Peripheral blood smear:
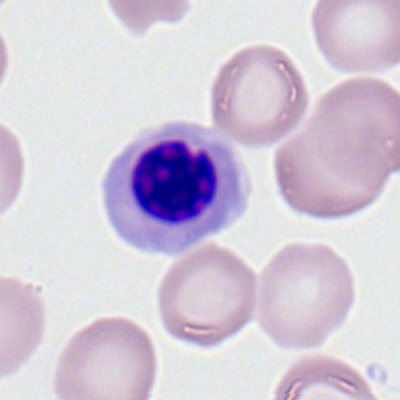 Classification — normoblast.